Peripheral blood film:
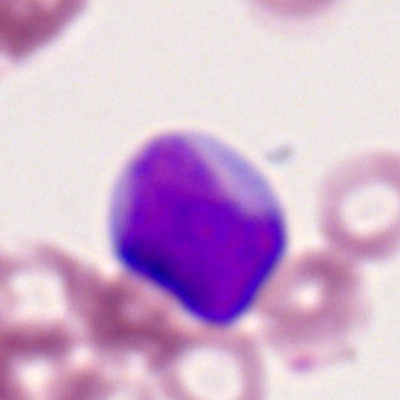 Cell type = myeloblast.